Bone marrow smear:
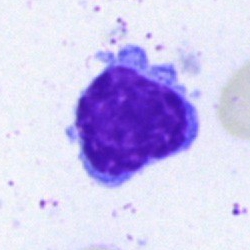Specimen: bone marrow aspirate smear.
Cell type: lymphocyte.
Lineage: lymphoid.